Bone marrow smear. Cropped around one cell. May-Grünwald-Giemsa stain
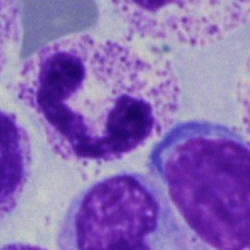

Classification: neutrophil (segmented).